Bone marrow aspirate smear; Pappenheim-stained
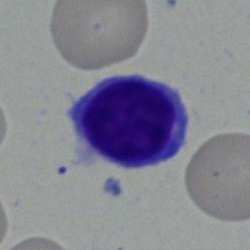Morphological class — lymphocyte.